Bone marrow aspirate smear:
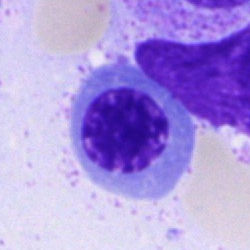 Specimen: bone marrow smear.
Morphological class: erythroblast.
Lineage: erythroid.